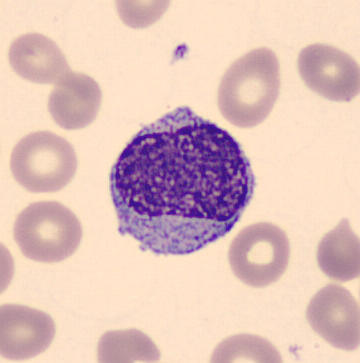
This is a myelocyte.
Image: Peripheral blood smear · MGG stain.